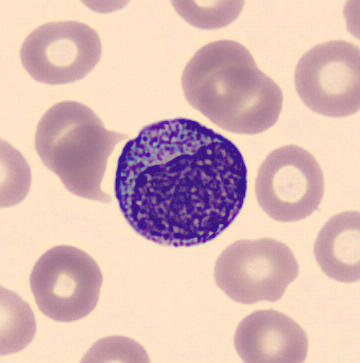 The morphological class is myelocyte.